Bone marrow aspirate smear. Cropped around one cell:
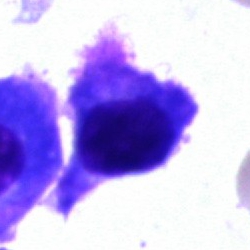Morphological class — plasma cell.